Bone marrow aspirate smear
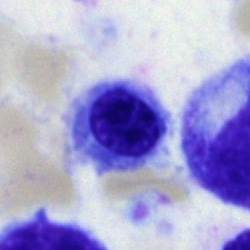

Cell type: normoblast.